Brightfield, 40× oil-immersion objective. 250×250 px. Bone marrow aspirate smear.
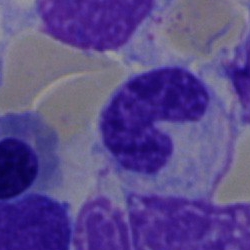 Classification = band neutrophil.